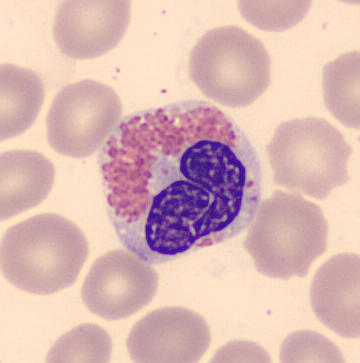 An eosinophilic granulocyte. Image size 360×363 · field centered on one cell · peripheral blood film.